Bone marrow aspirate smear — 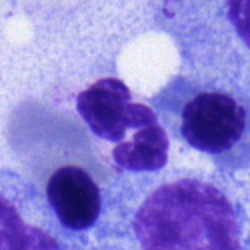

The morphological class is polymorphonuclear neutrophil.